250 by 250 pixels. Bone marrow aspirate smear:
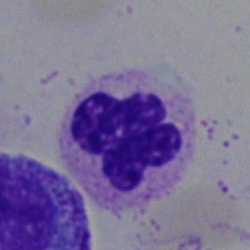

This is a segmented neutrophil.